Peripheral blood film:
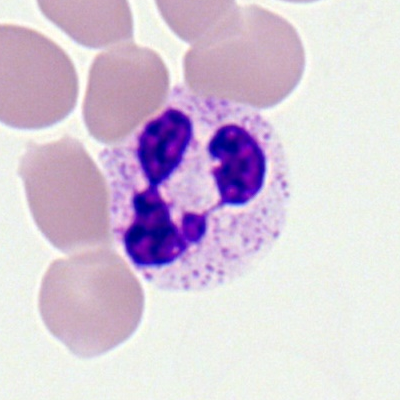
Neutrophil (segmented).